May-Grünwald-Giemsa stain. Cell of interest centered in the field. Bone marrow aspirate smear.
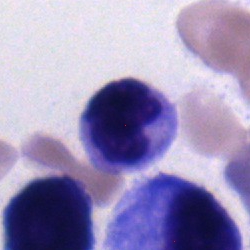Classification: monocyte.